250×250 px. Bone marrow aspirate smear
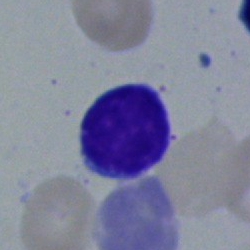
Specimen: bone marrow aspirate smear.
Cell: lymphocyte.
Lineage: lymphoid.